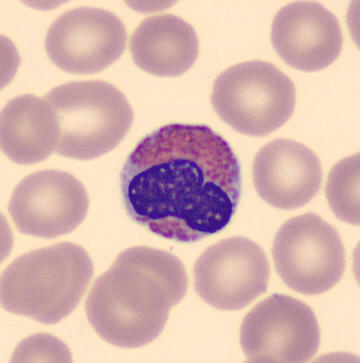

Morphology consistent with an eosinophil. Acquisition: Peripheral blood film.